Bone marrow aspirate smear:
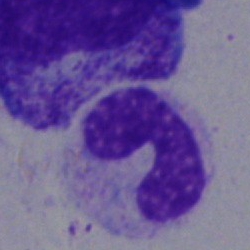
Specimen: bone marrow smear.
Morphological class: neutrophil (segmented).
Lineage: myeloid.